Bone marrow smear
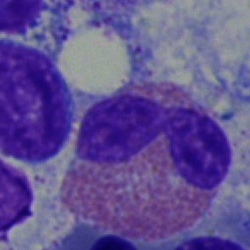Morphological class: eosinophilic granulocyte.